Field centered on one cell; 250 by 250 pixels; bone marrow smear — 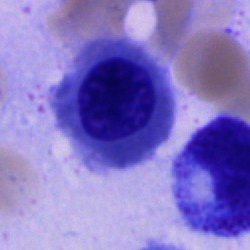
Specimen: bone marrow smear.
Morphological class: nucleated red cell.